Bone marrow smear
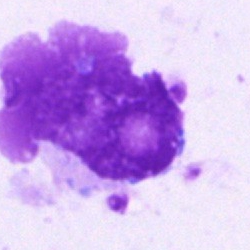
Morphological class: artifact.